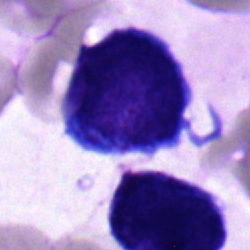 A blast.